Peripheral blood smear.
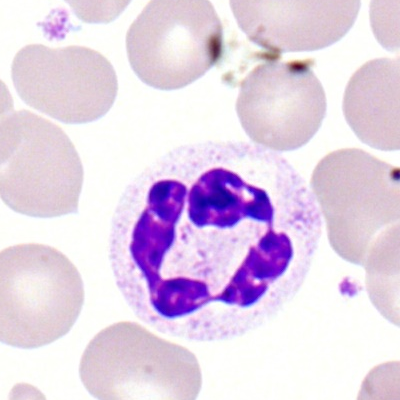 Morphology consistent with a polymorphonuclear neutrophil.